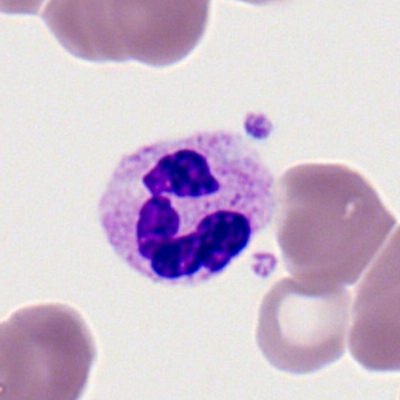 The morphological class is polymorphonuclear neutrophil.